Peripheral blood smear:
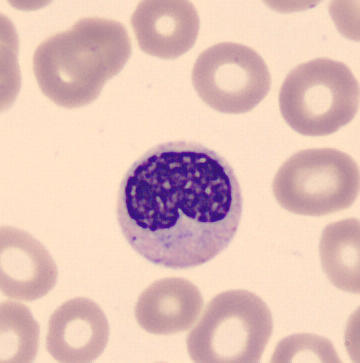
Specimen: peripheral blood film.
Cell type: metamyelocyte.
Lineage: myeloid.